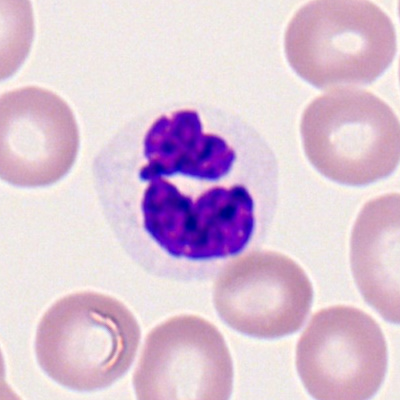
Cell at the center identified as a neutrophil (segmented).